40× objective, oil immersion. Bone marrow smear
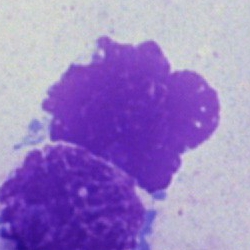 Cell at the center identified as an artifact.